Bone marrow smear — 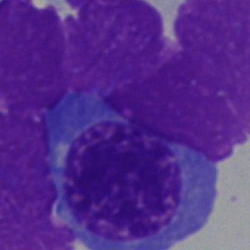
Specimen: bone marrow smear.
Morphological class: nucleated red cell.
Lineage: erythroid.